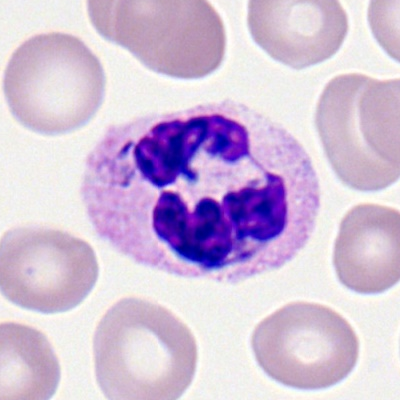Q: Which cell type is shown here?
A: This is a neutrophil (segmented).